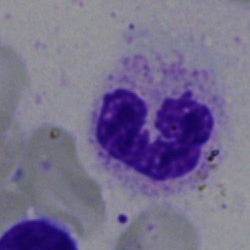

Q: What cell is this?
A: It is a neutrophil (segmented).